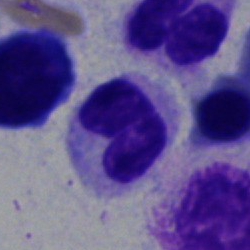 Classification — band-form neutrophil.